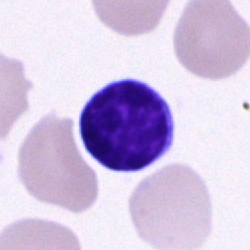
The cell type is lymphocyte.